Romanowsky stain · peripheral blood smear: 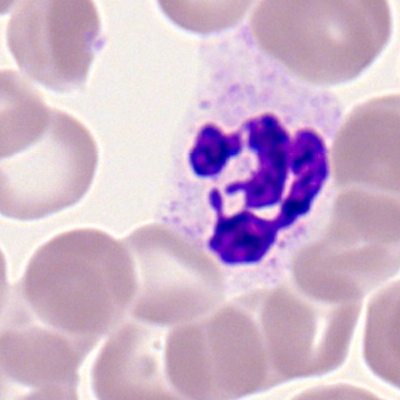Q: What is the morphological classification of this cell?
A: This is a neutrophil (segmented).